Bone marrow aspirate smear; brightfield, 40× oil-immersion objective:
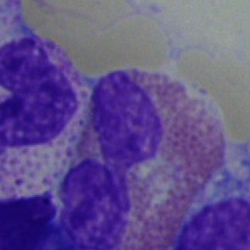An eosinophil.